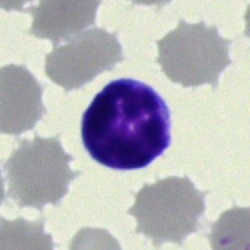
The morphological class is lymphocyte.